Peripheral blood film; MGG stain
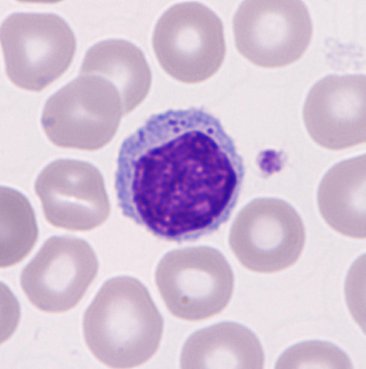

Morphology consistent with a lymphocyte.